Bone marrow aspirate smear.
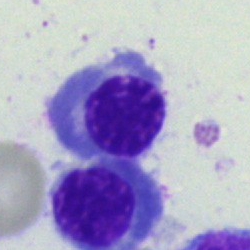

Q: What is shown here?
A: An erythroblast.